May-Grünwald-Giemsa/Pappenheim stain. 40× oil immersion. Bone marrow aspirate smear
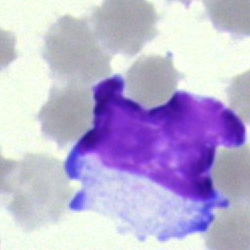 Showing a lymphocyte.